Pappenheim-stained; bone marrow aspirate smear
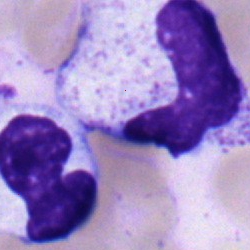Showing a stab cell.